250 by 250 pixels · 40× oil immersion · bone marrow aspirate smear.
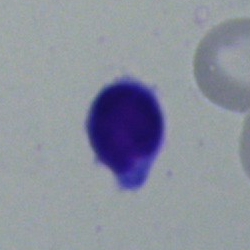

A lymphocyte.